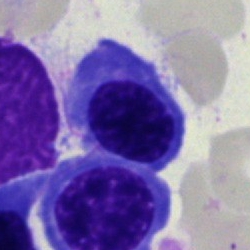Normoblast.